Bone marrow smear. 40× oil immersion.
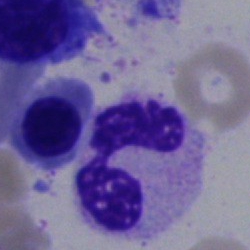 Q: What is the morphological classification of this cell?
A: This is a polymorphonuclear neutrophil.